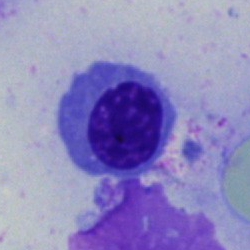
Single-cell crop from a bone marrow smear: nucleated red blood cell.